Field centered on one cell; bone marrow smear; MGG-stained:
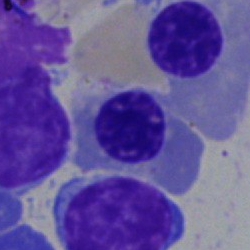 Specimen: bone marrow smear.
Cell type: erythroblast.